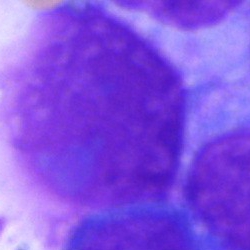 Q: What is shown here?
A: An artifact.